Bone marrow aspirate smear; 40× objective, oil immersion; May-Grünwald-Giemsa stain:
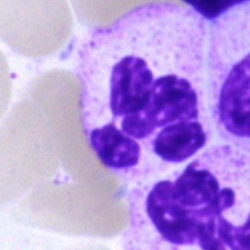
Morphological class — neutrophil (segmented).